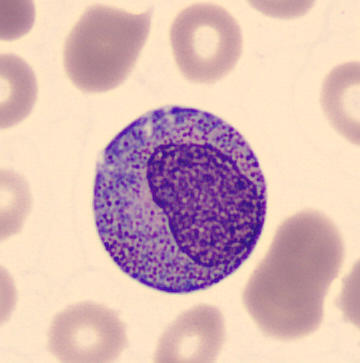

The cell shown is a progranulocyte.